Bone marrow smear. 250 by 250 pixels.
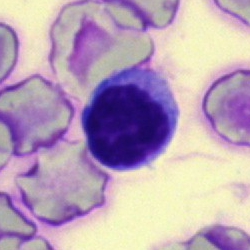The morphological class is nucleated red blood cell.